Bone marrow smear — 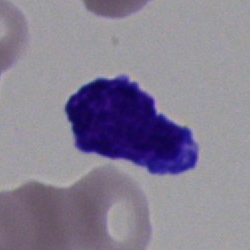 This is a blast cell.